Bone marrow smear.
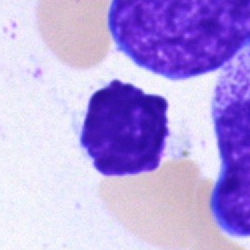

Classification — artefact.